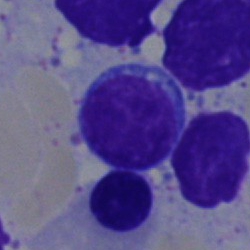
This is a lymphocyte.